Bone marrow smear — 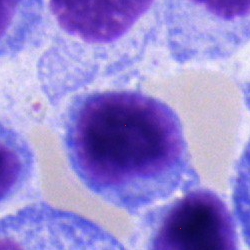This is a lymphocyte.